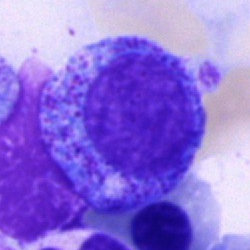

Impression → promyelocyte.